Bone marrow smear.
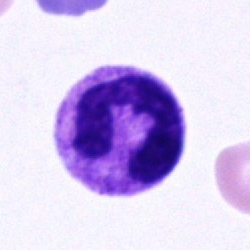The morphological class is segmented neutrophil.